Cropped around one cell; peripheral blood film; 400 by 400 pixels.
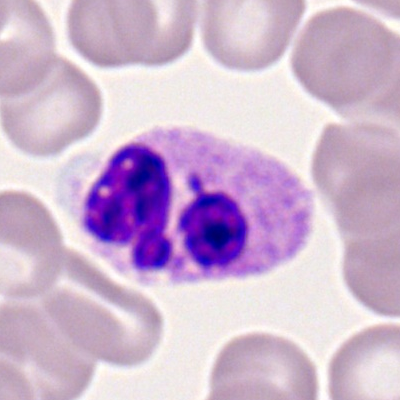Showing a polymorphonuclear neutrophil.